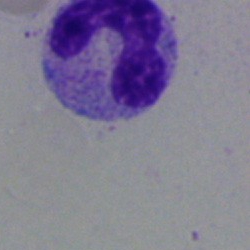
This is a neutrophil (segmented).